Bone marrow aspirate smear
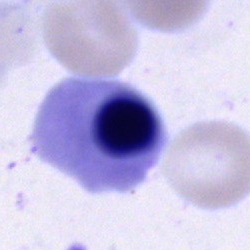Impression → nucleated red blood cell.